Bone marrow aspirate smear. Brightfield microscopy, 40× oil immersion — 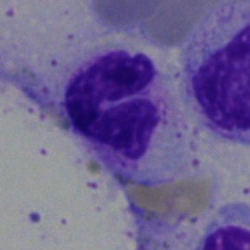

Classification: segmented neutrophil.